Bone marrow aspirate smear.
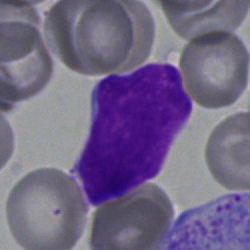 Cell — lymphocyte.